Bone marrow aspirate smear. 250×250.
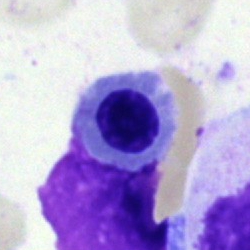

Showing a nucleated red blood cell.